Bone marrow smear. Brightfield microscopy, 40× oil immersion — 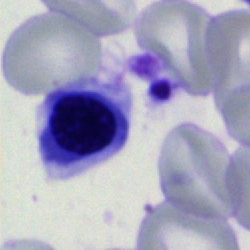 Specimen: bone marrow aspirate smear.
Classification: nucleated red blood cell.
Lineage: erythroid.